Peripheral blood film · MGG stain · image size 360×363: 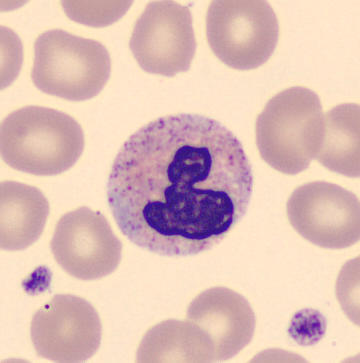
Cell at the center identified as a segmented neutrophil.